250×250; bone marrow smear:
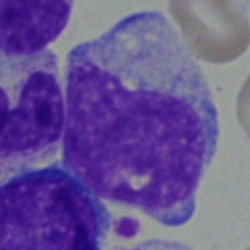Q: Which cell type is shown here?
A: A monocyte.